CellaVision DM96; peripheral blood film; May-Grünwald-Giemsa-stained.
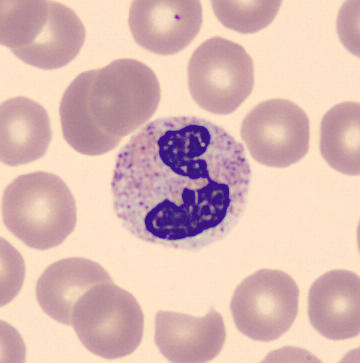
Cell: neutrophil (segmented).